Bone marrow aspirate smear · 40× oil immersion:
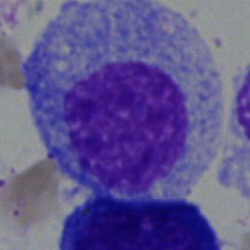
{"cell_type": "myelocyte", "lineage": "myeloid"}